Bone marrow smear; Pappenheim-stained.
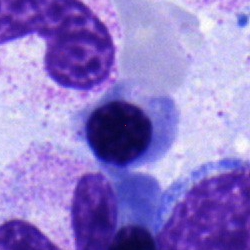

Morphological class — normoblast.